Single-cell crop · Romanowsky-type stain · peripheral blood film: 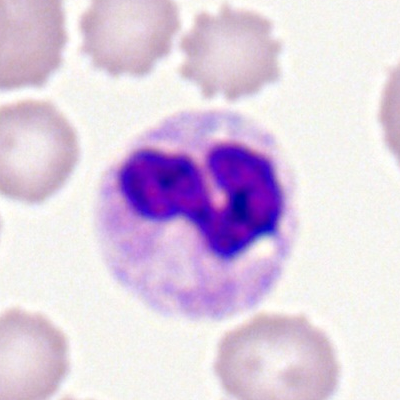Polymorphonuclear neutrophil.